Bone marrow smear; Pappenheim-stained.
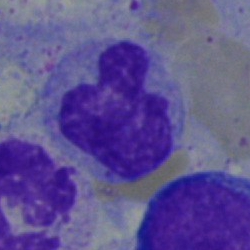
Morphological class — monocyte.